Bone marrow smear — 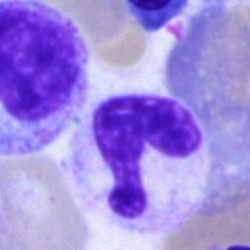Cell — segmented neutrophil.